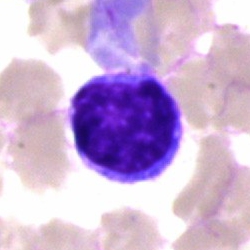
{"cell_type": "lymphocyte", "lineage": "lymphoid"}